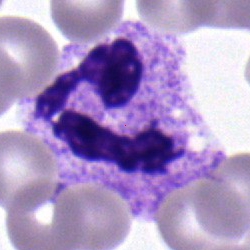Q: What is shown here?
A: A segmented neutrophil.